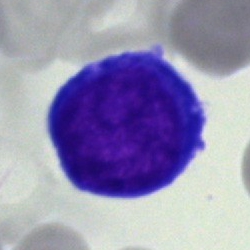

The cell type is pronormoblast.